Peripheral blood film: 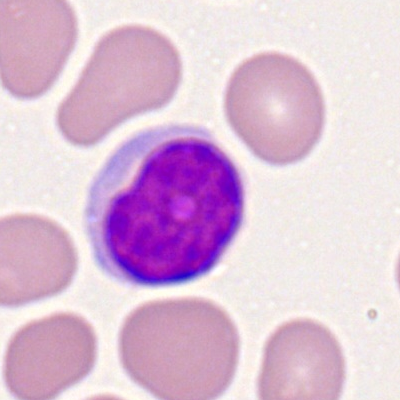

Morphological class: typical lymphocyte.